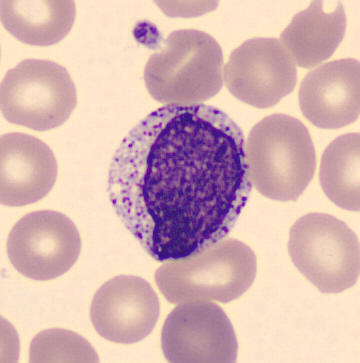 Q: What cell is this?
A: It is a myelocyte.

Acquisition: Peripheral blood film; field centered on one cell.